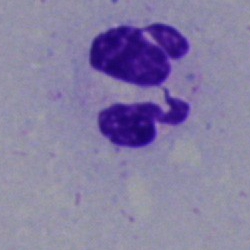

The cell shown is a segmented neutrophil.